Bone marrow smear
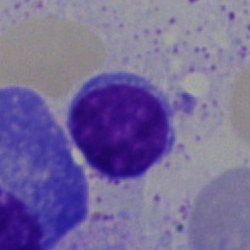
Showing a lymphocyte.